Image size 250×250 · bone marrow aspirate smear: 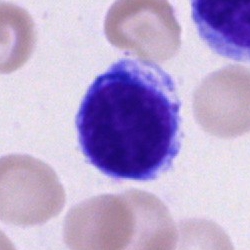

Morphological class = lymphocyte.